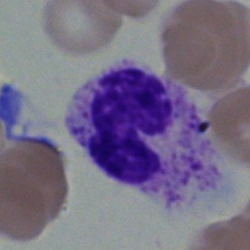
The classification is segmented neutrophil.